Bone marrow smear:
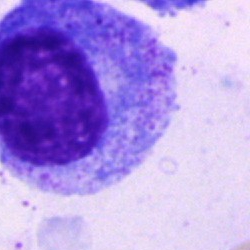
Classification: promyelocyte.